Bone marrow aspirate smear.
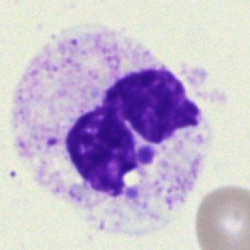 Classification: segmented neutrophil.